Bone marrow aspirate smear: 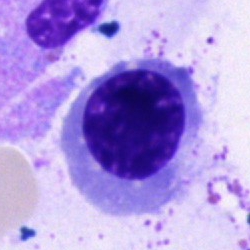

Specimen: bone marrow aspirate smear.
Cell: nucleated red blood cell.
Lineage: erythroid.